Bone marrow aspirate smear. May-Grünwald-Giemsa stain.
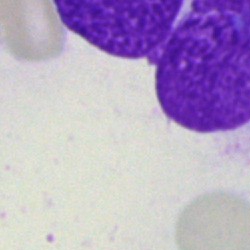 Morphology consistent with an artifact.